Bone marrow aspirate smear; 250×250 px:
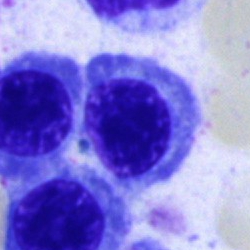

Impression → nucleated red cell.